Bone marrow smear. Single-cell crop. Pappenheim-stained.
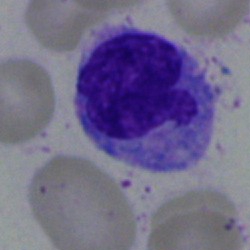

This is a monocyte.